Bone marrow smear — 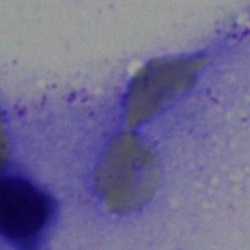
Showing an artifact.